Single-cell crop. 100× objective, oil immersion. Peripheral blood film:
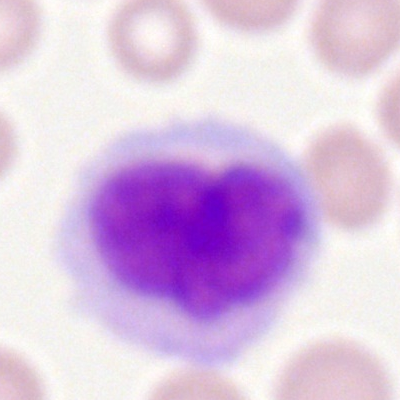
The cell type is monocyte.